Bone marrow aspirate smear:
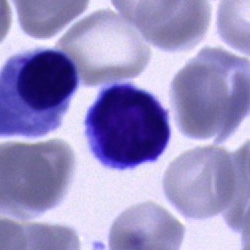This is a lymphocyte.